Peripheral blood film:
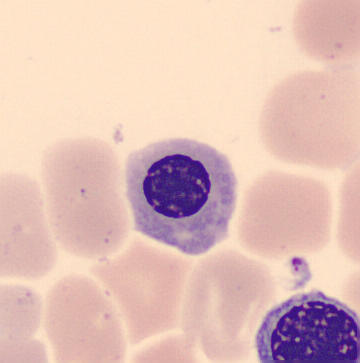 Specimen: peripheral blood smear.
Cell type: erythroblast.